Bone marrow aspirate smear. Single-cell crop:
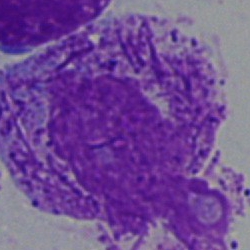Cell — faggot cell.